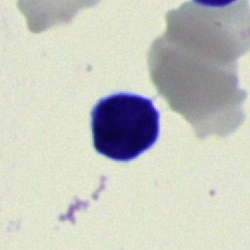
Impression → lymphocyte.